Bone marrow aspirate smear.
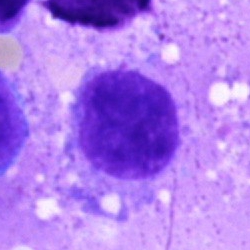
{"cell_type": "lymphocyte"}